Bone marrow aspirate smear.
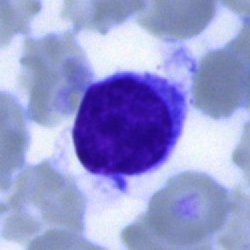
This is a lymphocyte.